Bone marrow aspirate smear; 40× oil immersion; May-Grünwald-Giemsa/Pappenheim stain
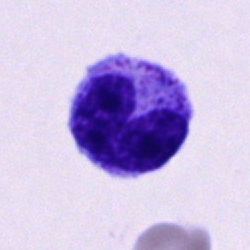Showing an unidentifiable cell.